Bone marrow smear.
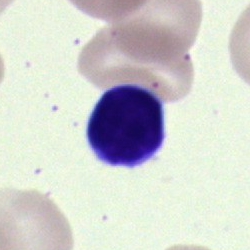

Q: Identify the cell.
A: It is a lymphocyte.